Bone marrow smear; 40× oil immersion; cell of interest centered in the field
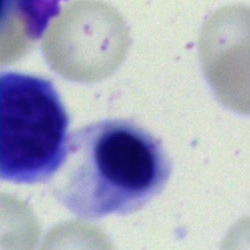 Classification: erythroblast.